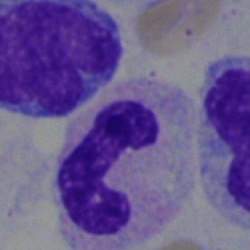Q: What cell is this?
A: This is a polymorphonuclear neutrophil.